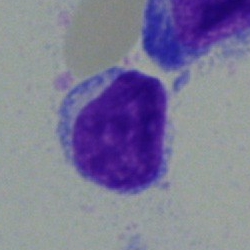 Q: What type of cell is this?
A: Blast cell.